Bone marrow aspirate smear: 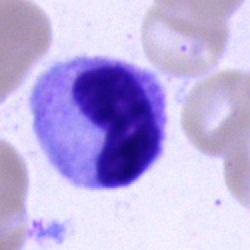 Q: What cell is this?
A: This is a metamyelocyte.